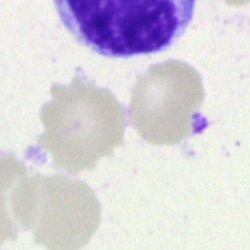

Cell type — unidentifiable cell.